May-Grünwald-Giemsa stain. Bone marrow aspirate smear:
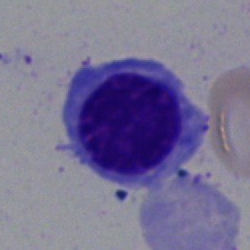 Specimen: bone marrow aspirate smear.
Morphological class: erythroblast.
Lineage: erythroid.